Bone marrow smear — 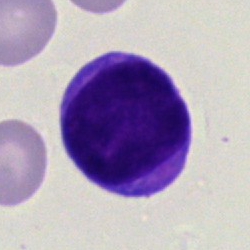

Classification — lymphocyte.